Bone marrow aspirate smear — 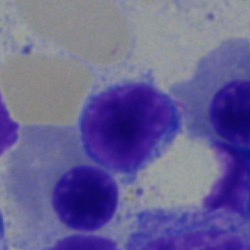

Morphology → lymphocyte.